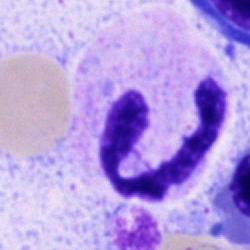
Neutrophil (segmented).